Field centered on one cell; bone marrow aspirate smear
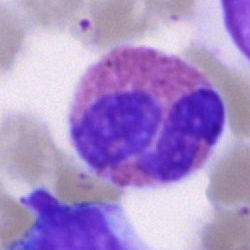
Q: What is shown here?
A: This is an eosinophilic granulocyte.